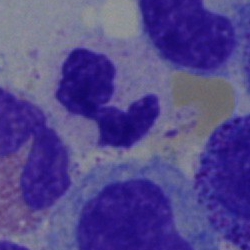 Specimen: bone marrow aspirate smear.
Morphological class: segmented neutrophil.